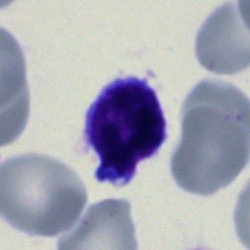
Cell = lymphocyte.